Cropped around one cell · bone marrow aspirate smear.
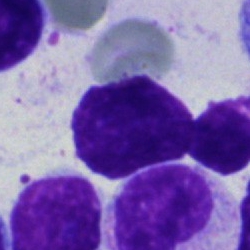 Cell at the center identified as an artefact.